360×363 px. Peripheral blood smear. May-Grünwald-Giemsa-stained.
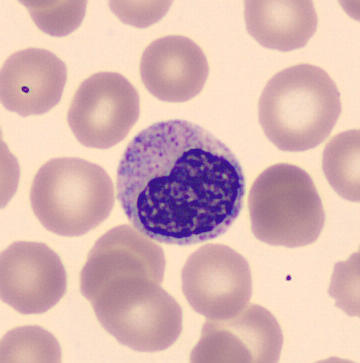Showing a metamyelocyte.